Bone marrow smear; May-Grünwald-Giemsa stain: 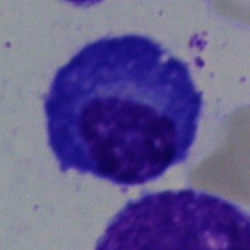A plasma cell.